Pappenheim-stained; field centered on one cell; bone marrow aspirate smear: 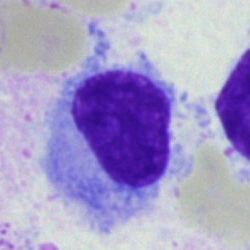Morphology → hairy cell.